Field centered on one cell. Bone marrow smear
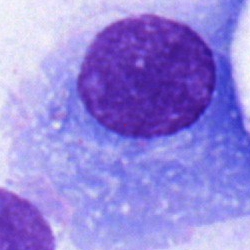
Classification = plasmacyte.